Bone marrow smear; Pappenheim-stained; 250×250 px:
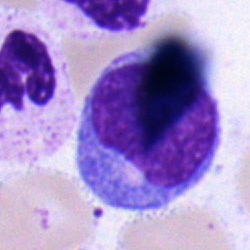
Q: Which cell type is shown here?
A: It is a monocyte.